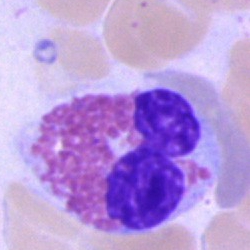

Cell type — eosinophil.